Bone marrow aspirate smear. Brightfield microscopy, 40× oil immersion.
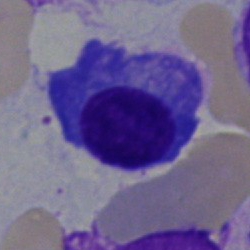
Morphology — plasmacyte.